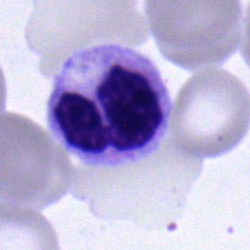
The cell is neutrophil (segmented).